Bone marrow aspirate smear.
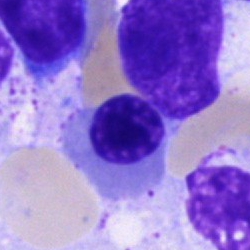Specimen: bone marrow aspirate smear.
Classification: normoblast.
Lineage: erythroid.